Bone marrow aspirate smear:
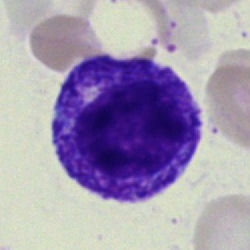
The cell type is myelocyte.